Bone marrow aspirate smear:
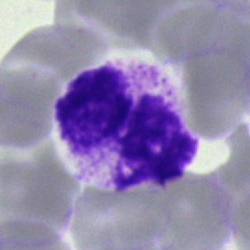The cell shown is a polymorphonuclear neutrophil.